Bone marrow aspirate smear.
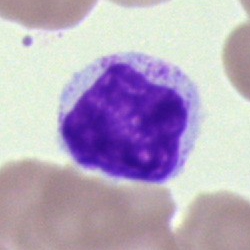A lymphocyte.